Bone marrow aspirate smear:
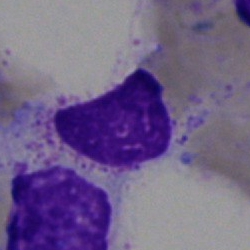
Morphology → artefact.